Bone marrow smear.
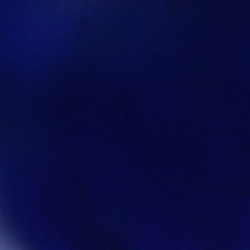 Showing an artifact.